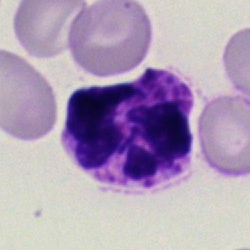
Specimen: bone marrow aspirate smear.
Classification: basophil.
Lineage: myeloid.